Cell of interest centered in the field. Bone marrow smear
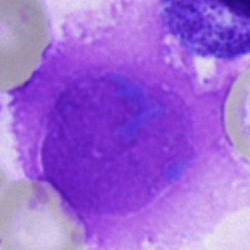Q: What is shown here?
A: It is an artifact.